Bone marrow aspirate smear. Brightfield, 40× oil-immersion objective: 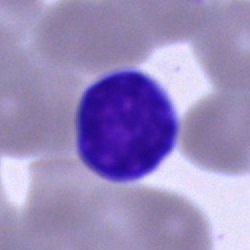

Cell at the center identified as a lymphocyte.